Bone marrow aspirate smear; May-Grünwald-Giemsa/Pappenheim stain.
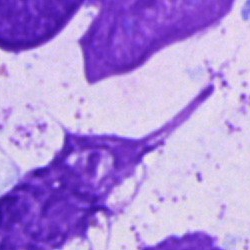

Cell: artifact.